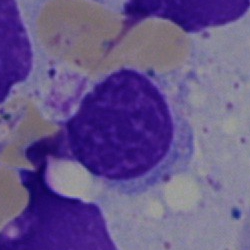 Impression — lymphocyte.